Bone marrow smear: 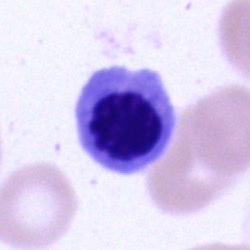{"cell_type": "nucleated red cell", "lineage": "erythroid"}